Bone marrow aspirate smear.
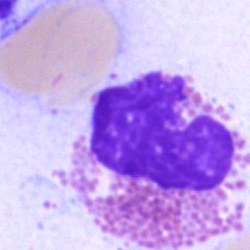

The cell shown is an eosinophil.